Pappenheim-stained; bone marrow aspirate smear.
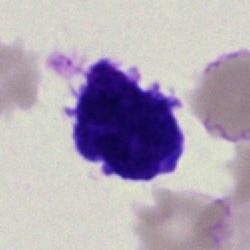 Showing a blast cell.